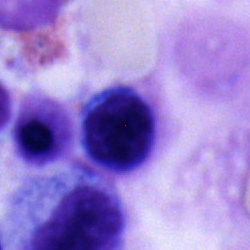
{"cell_type": "lymphocyte", "lineage": "lymphoid"}